Bone marrow smear; May-Grünwald-Giemsa stain.
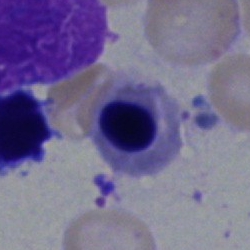{"cell_type": "nucleated red cell"}